Bone marrow smear: 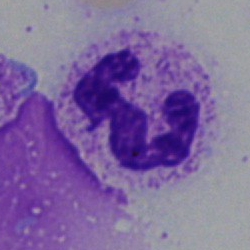
Cell — neutrophil (segmented).